Bone marrow smear. Brightfield microscopy, 40× oil immersion.
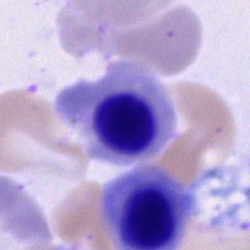

Specimen: bone marrow smear.
Cell: normoblast.